Bone marrow smear.
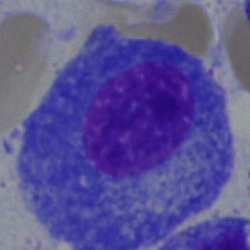Cell type — plasmacyte.